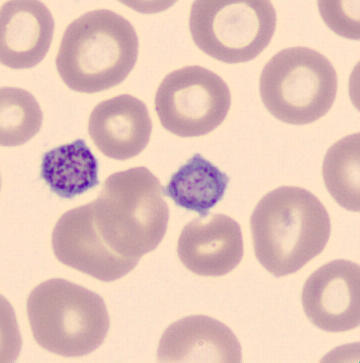

Showing a platelet.